Bone marrow smear. Image size 250×250. 40× objective, oil immersion
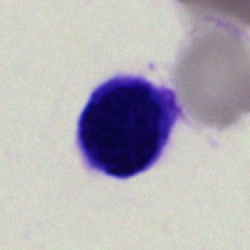Specimen: bone marrow smear.
Classification: artifact.